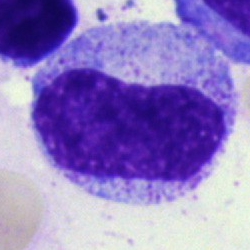 Q: What is the morphological classification of this cell?
A: A metamyelocyte.